Bone marrow smear — 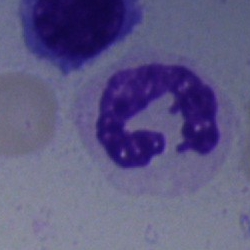
Morphology consistent with a neutrophil (segmented).